Field centered on one cell. Bone marrow aspirate smear: 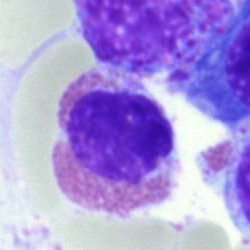 Cell at the center identified as an eosinophil.